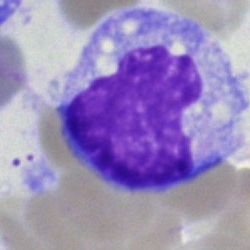 Morphology consistent with a monocyte.